40× oil immersion. Bone marrow aspirate smear.
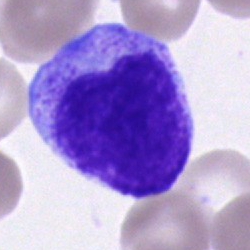The cell shown is a progranulocyte.